Bone marrow smear — 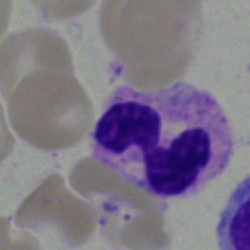

Morphology consistent with a stab cell.